Field centered on one cell. 250×250. Bone marrow smear
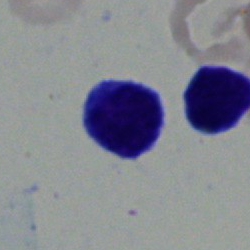
Classification = lymphocyte.